Bone marrow aspirate smear
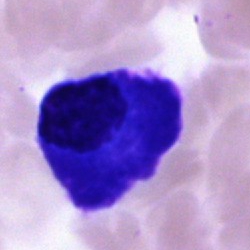
A plasma cell.